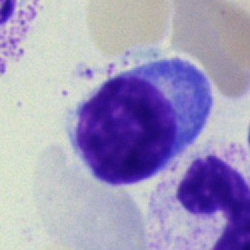 Cell — lymphocyte.